Bone marrow aspirate smear: 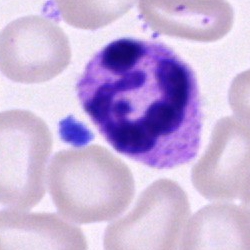

Morphological class = neutrophil (segmented).